400×400 px. Peripheral blood smear — 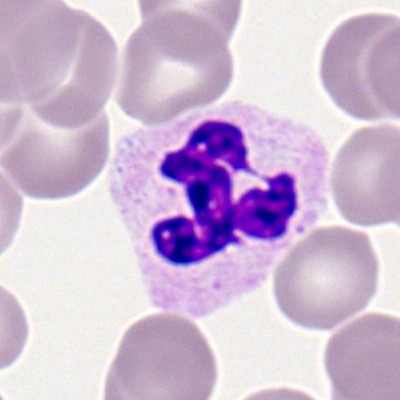
Q: What type of cell is this?
A: This is a neutrophil (segmented).